Bone marrow smear; field centered on one cell; MGG-stained.
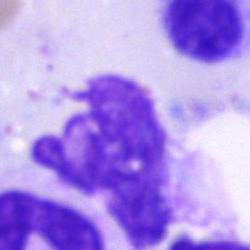
Cell = artifact.